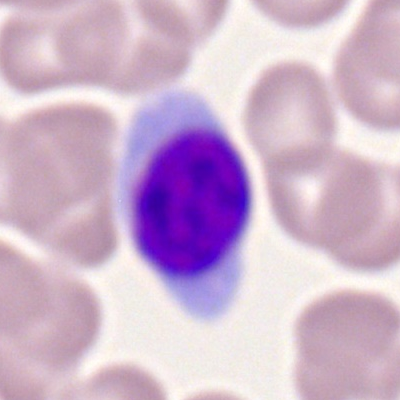
Cell type: typical lymphocyte.